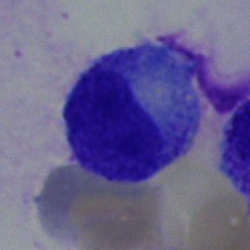
Impression → myelocyte.